Bone marrow smear — 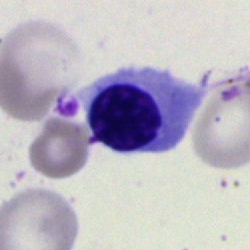 Showing an erythroblast.